May-Grünwald-Giemsa stain · bone marrow aspirate smear · 40× objective, oil immersion
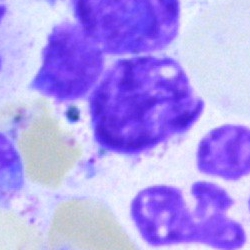
Artefact.